Cell of interest centered in the field; brightfield, 40× oil-immersion objective; bone marrow smear:
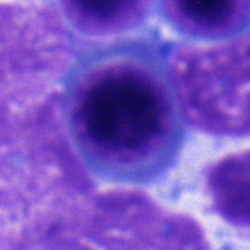 Nucleated red cell.